Peripheral blood smear
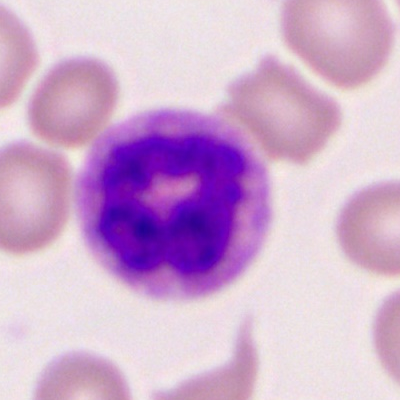Specimen: peripheral blood film.
Morphological class: segmented neutrophil.
Lineage: myeloid.